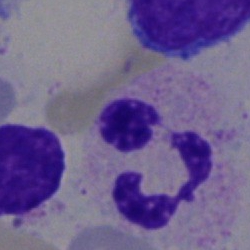Q: What cell is this?
A: A neutrophil (segmented).